Bone marrow smear:
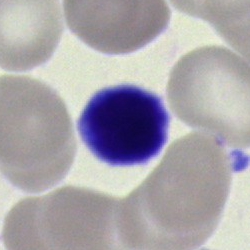 Lymphocyte.